250×250 · bone marrow aspirate smear · Pappenheim-stained: 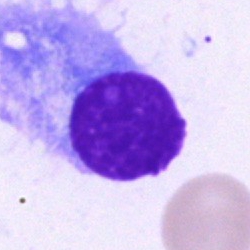
Showing a plasmacyte.